Bone marrow aspirate smear — 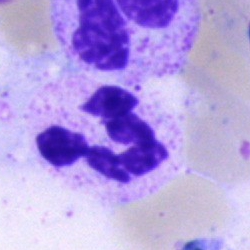
Cell type = polymorphonuclear neutrophil.